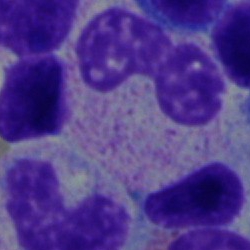{"cell_type": "stab cell"}